Peripheral blood smear.
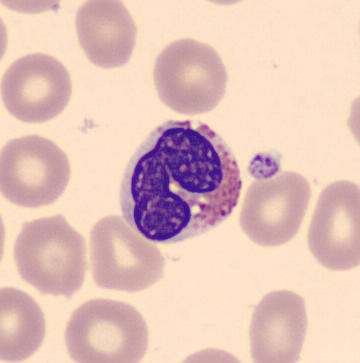 Specimen: peripheral blood film.
Cell: eosinophil.
Lineage: myeloid.